Image size 250×250; bone marrow aspirate smear — 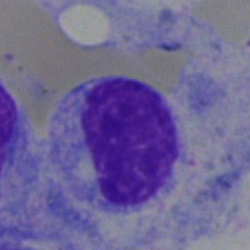Morphology → lymphocyte.